Bone marrow aspirate smear: 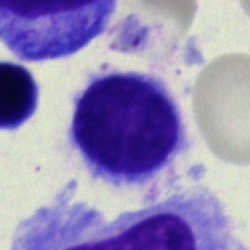

Lymphocyte.